Cell of interest centered in the field · bone marrow smear · image size 250×250
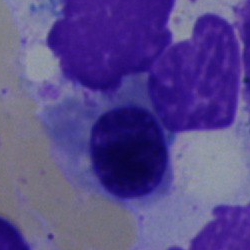 This is a nucleated red cell.